40× objective, oil immersion. Field centered on one cell. Bone marrow smear
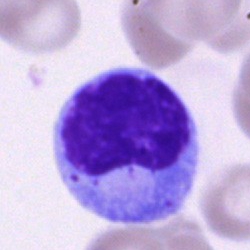

This is an artefact.